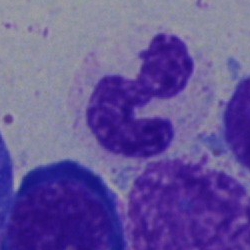

{"cell_type": "neutrophil (band)"}